40× objective, oil immersion; bone marrow aspirate smear; May-Grünwald-Giemsa stain:
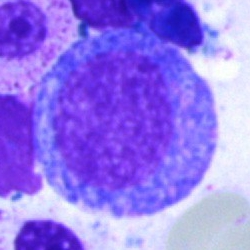Q: Identify the cell.
A: Promyelocyte.